250×250. Bone marrow aspirate smear — 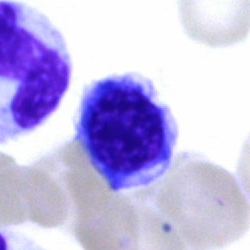
Morphology — nucleated red blood cell.